Bone marrow aspirate smear: 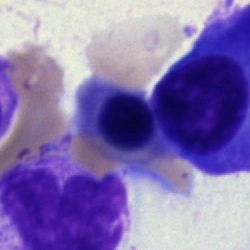 This is a nucleated red blood cell.